Bone marrow aspirate smear
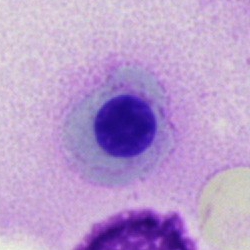
The cell is nucleated red cell.